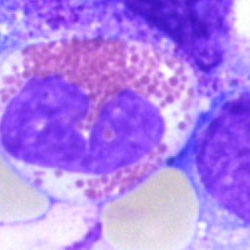

Morphological class — eosinophilic granulocyte.